250 by 250 pixels. Bone marrow smear. Single-cell crop.
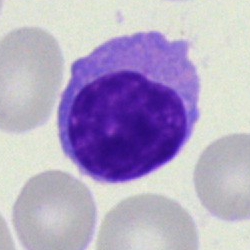
Cell type — lymphocyte.